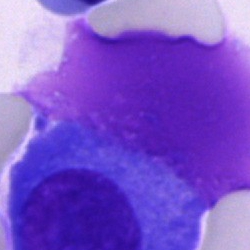
Classification — plasma cell.